250×250; bone marrow smear; single-cell crop.
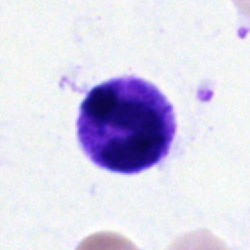
Specimen: bone marrow smear.
Classification: neutrophil (segmented).
Lineage: myeloid.